Bone marrow smear: 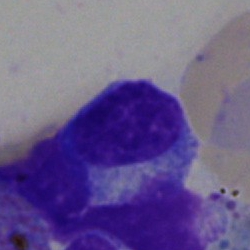Q: What cell is this?
A: This is a lymphocyte.